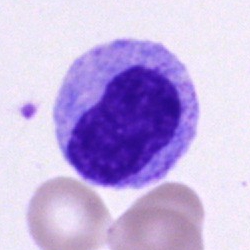
Q: What cell is this?
A: It is an unidentifiable cell.